Bone marrow aspirate smear. 250 by 250 pixels.
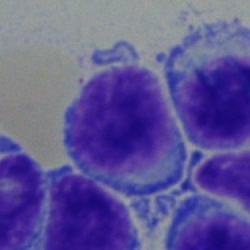
Morphology consistent with a lymphocyte.